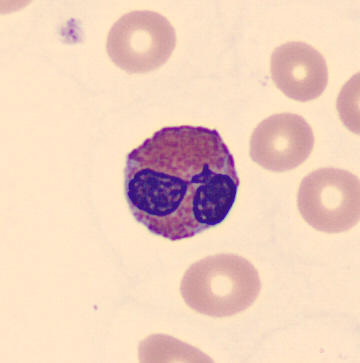 An eosinophilic granulocyte on a peripheral blood smear.